Bone marrow smear — 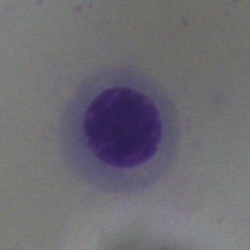Morphology consistent with a nucleated red cell.